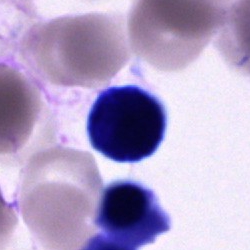 Showing an unidentifiable cell.